Bone marrow aspirate smear. Single-cell crop:
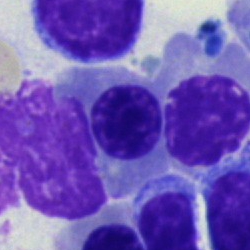

Impression → nucleated red cell.